Peripheral blood smear
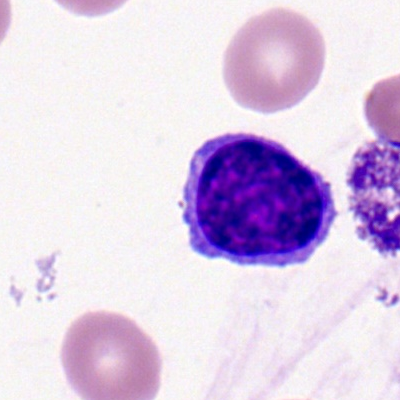Cell at the center identified as a typical lymphocyte.